Bone marrow smear · brightfield microscopy, 40× oil immersion:
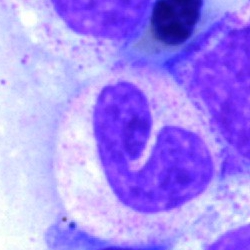Specimen: bone marrow smear.
Cell: polymorphonuclear neutrophil.
Lineage: myeloid.